Bone marrow smear · 40× oil immersion — 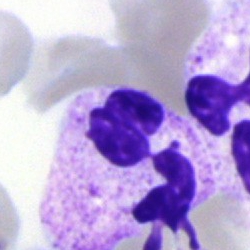
A segmented neutrophil.